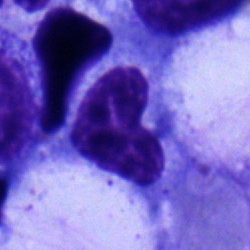Cell type — neutrophil (band).